Bone marrow aspirate smear: 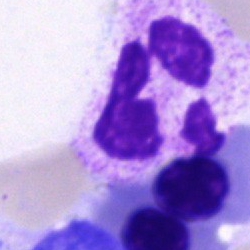Specimen: bone marrow smear.
Cell: segmented neutrophil.
Lineage: myeloid.